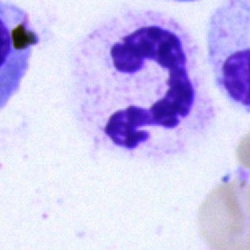

{"cell_type": "neutrophil (segmented)", "lineage": "myeloid"}